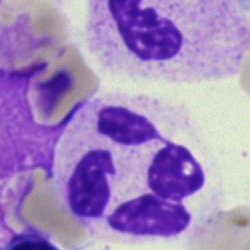 {"cell_type": "polymorphonuclear neutrophil"}